Bone marrow aspirate smear — 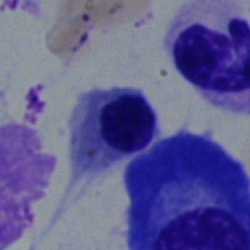{"cell_type": "nucleated red blood cell"}